Field centered on one cell; bone marrow smear.
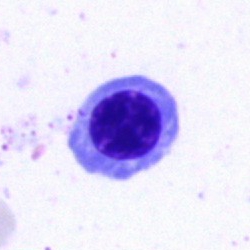 Cell type = nucleated red cell.